Bone marrow smear:
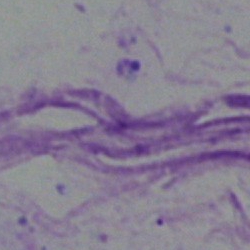

Cell type: artefact.